Peripheral blood smear
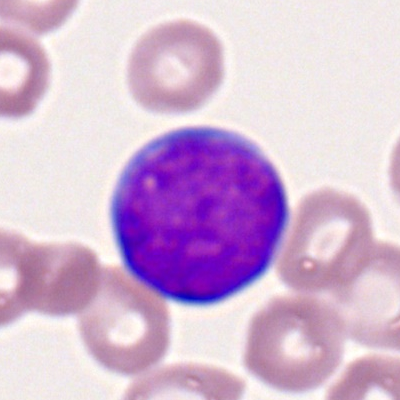
Q: What is the morphological classification of this cell?
A: This is a myeloid blast.